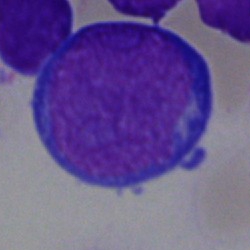

Q: What is the morphological classification of this cell?
A: It is a pronormoblast.